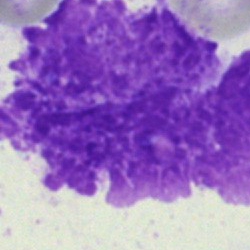

The cell is artefact.